Bone marrow smear:
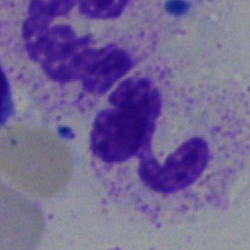
Cell at the center identified as a polymorphonuclear neutrophil.